Peripheral blood smear — 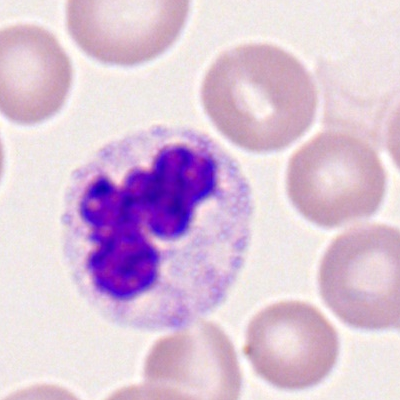Cell at the center identified as a polymorphonuclear neutrophil.